Bone marrow smear
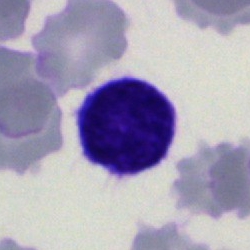 The cell shown is a lymphocyte.